Bone marrow aspirate smear
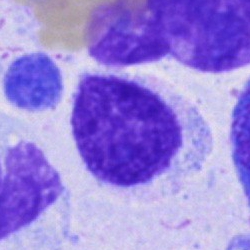

Morphology → unidentifiable cell.